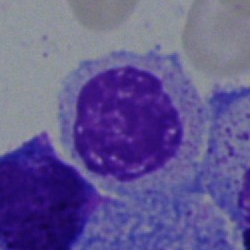
Cell type: myelocyte.